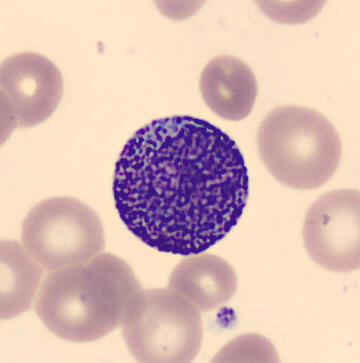

Image: Peripheral blood film. Cell type — myelocyte.